Bone marrow smear — 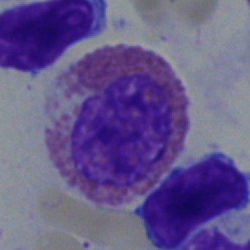
The classification is eosinophilic granulocyte.